Bone marrow aspirate smear · 40× objective, oil immersion
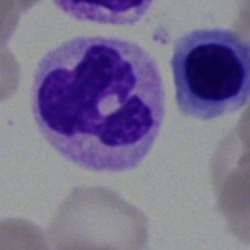

Q: Identify the cell.
A: Neutrophil (segmented).